Bone marrow smear
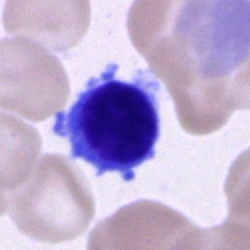

Morphological class — lymphocyte.